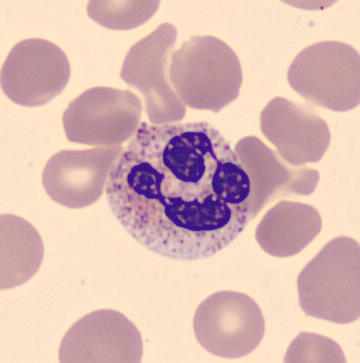
Peripheral blood film · 360 by 363 pixels.

Q: Which cell type is shown here?
A: This is a segmented neutrophil.